Image size 250×250; MGG-stained; bone marrow aspirate smear
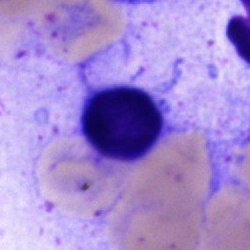Classification — lymphocyte.